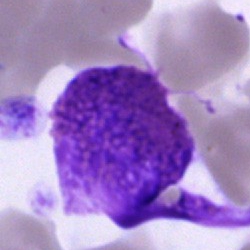

Q: Which cell type is shown here?
A: Eosinophil.